Bone marrow smear
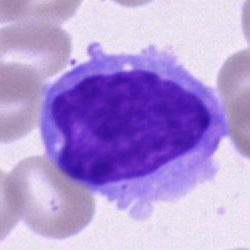 A monocyte.